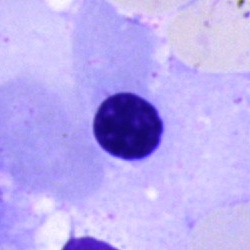 Specimen: bone marrow smear.
Cell type: normoblast.
Lineage: erythroid.